Single-cell crop · bone marrow smear · Pappenheim-stained:
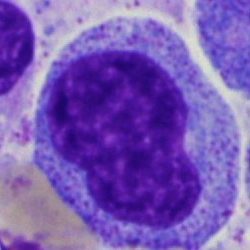
Morphology consistent with a progranulocyte.